Peripheral blood smear. 100× oil immersion:
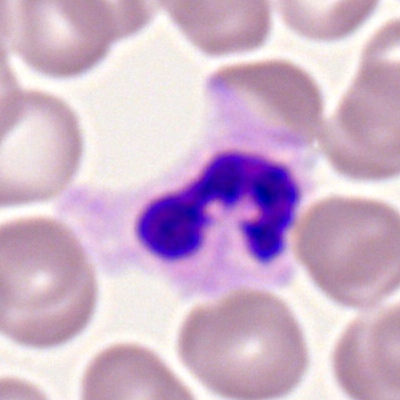

The morphological class is segmented neutrophil.